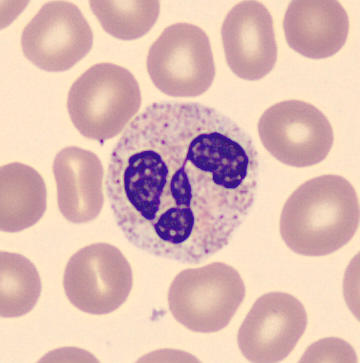 Preparation: Peripheral blood smear.

Morphology consistent with a segmented neutrophil.